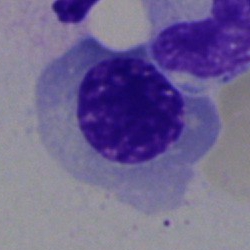Morphology — nucleated red cell.